Bone marrow aspirate smear — 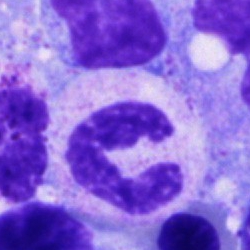 Specimen: bone marrow aspirate smear.
Morphological class: segmented neutrophil.
Lineage: myeloid.